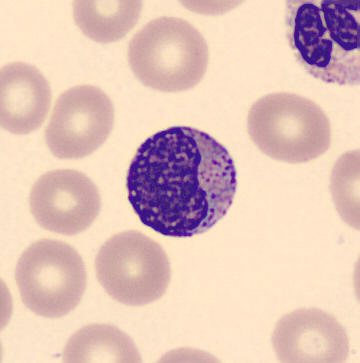Morphology — metamyelocyte.
Preparation: Peripheral blood smear.